Bone marrow smear
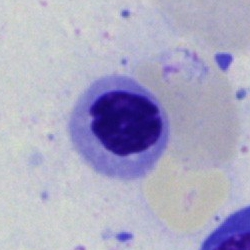

Cell at the center identified as a normoblast.